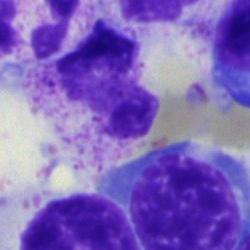The classification is metamyelocyte.